Bone marrow aspirate smear. May-Grünwald-Giemsa/Pappenheim stain: 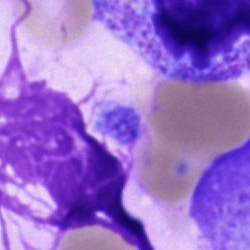 Cell at the center identified as a lymphocyte.